Bone marrow smear · MGG-stained
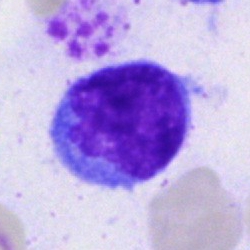
Lymphocyte.